May-Grünwald-Giemsa/Pappenheim stain · bone marrow smear: 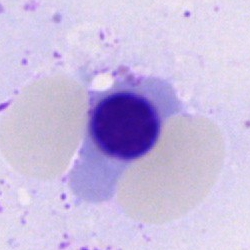
Classification: normoblast.